Bone marrow smear.
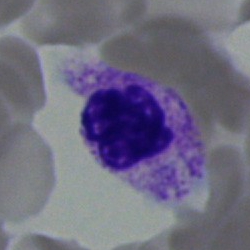 The cell shown is a neutrophil (segmented).